Bone marrow smear · image size 250×250.
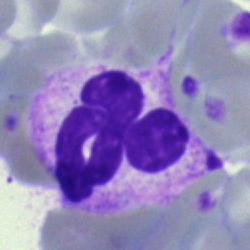 Classification — polymorphonuclear neutrophil.